Bone marrow aspirate smear
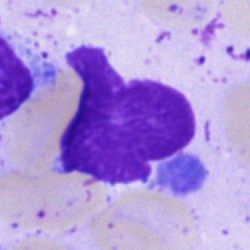 Morphology consistent with an artefact.